Bone marrow aspirate smear: 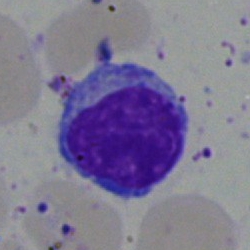
Q: What is the morphological classification of this cell?
A: Lymphocyte.